Field centered on one cell · bone marrow smear:
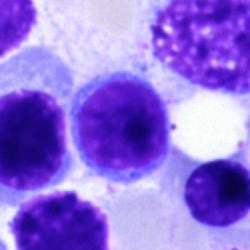Q: What type of cell is this?
A: A lymphocyte.